Bone marrow smear; May-Grünwald-Giemsa/Pappenheim stain: 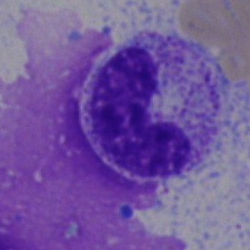Cell type: stab cell.